Bone marrow smear · 250×250 · brightfield microscopy, 40× oil immersion:
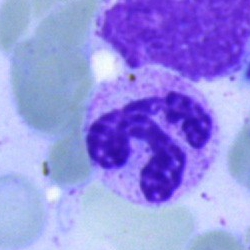

Morphology → segmented neutrophil.